100× oil immersion. Romanowsky-type stain. Peripheral blood film
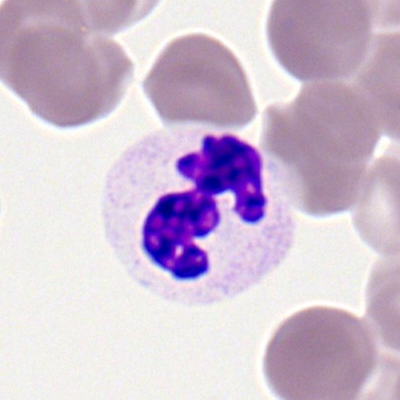Cell type — neutrophil (segmented).